Image size 250×250; bone marrow smear.
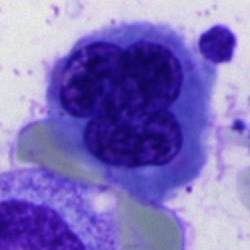

Impression → nucleated red cell.